Imaged on a CellaVision DM96 analyser · image size 360×363 · peripheral blood smear — 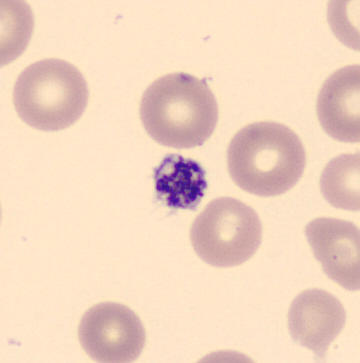
Q: What is this?
A: This is a platelet.